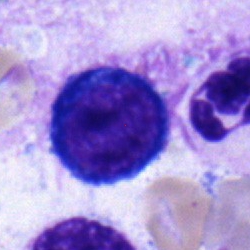
Q: Identify the cell.
A: This is a neutrophil (band).